Bone marrow aspirate smear.
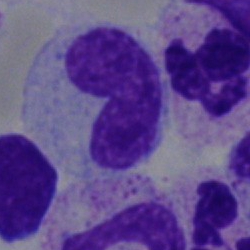

Impression → stab cell.